Bone marrow smear.
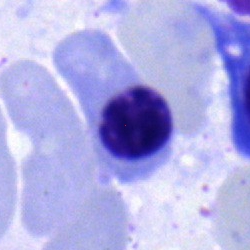

Q: What cell is this?
A: Normoblast.